May-Grünwald-Giemsa stain; bone marrow smear
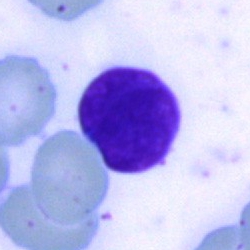

Q: What is shown here?
A: It is a lymphocyte.